Romanowsky-type stain · field centered on one cell · peripheral blood smear.
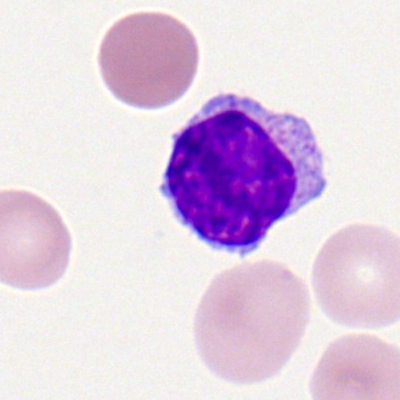Specimen: peripheral blood smear.
Cell: lymphocyte.
Lineage: lymphoid.